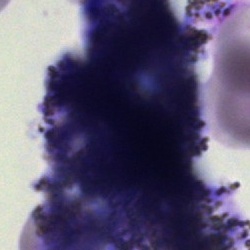
Classification — artefact.